Bone marrow smear — 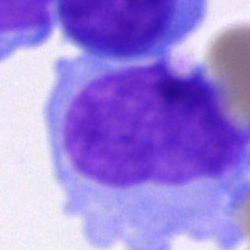Cell type: blast.